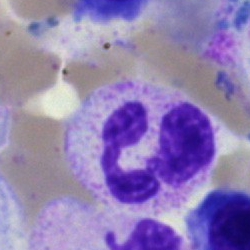 Cell at the center identified as a segmented neutrophil.